Peripheral blood film
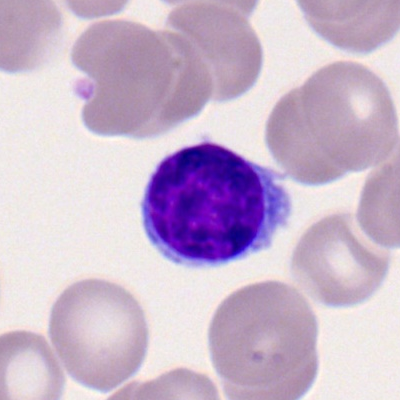Cell at the center identified as a lymphocyte.